Bone marrow smear
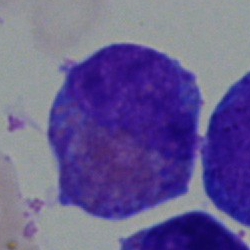
Eosinophilic granulocyte.